Bone marrow aspirate smear
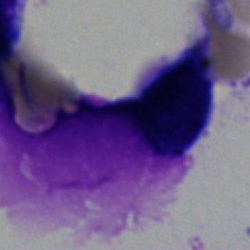 Specimen: bone marrow aspirate smear.
Cell type: artifact.